Bone marrow smear
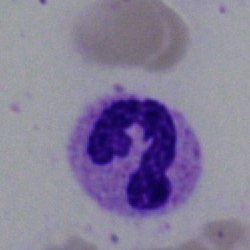 A neutrophil (segmented).